Bone marrow smear · brightfield, 40× oil-immersion objective · May-Grünwald-Giemsa stain:
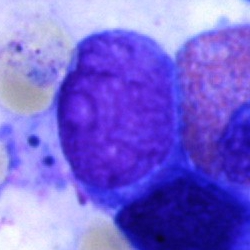 Impression → blast cell.